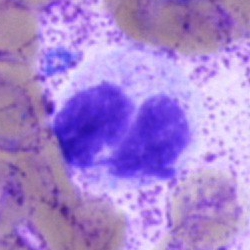

The cell shown is a polymorphonuclear neutrophil.